Bone marrow aspirate smear — 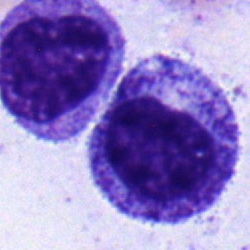
Cell at the center identified as a myelocyte.